Bone marrow smear
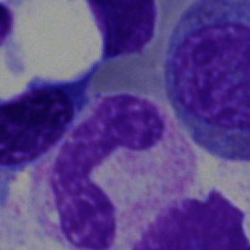
Showing a band-form neutrophil.